Bone marrow smear; cell of interest centered in the field: 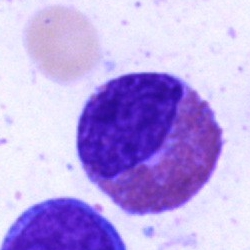 The cell shown is an eosinophil.